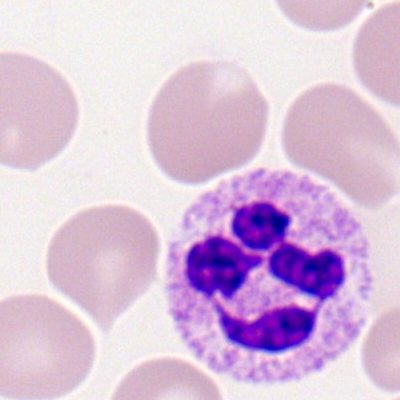The cell shown is a segmented neutrophil.